Brightfield microscopy, 40× oil immersion; bone marrow smear.
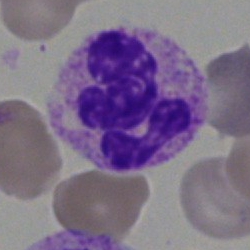

A polymorphonuclear neutrophil.